40× objective, oil immersion. 250×250 px. Bone marrow smear — 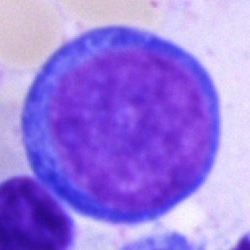 Morphology consistent with a proerythroblast.